Cell of interest centered in the field; peripheral blood film — 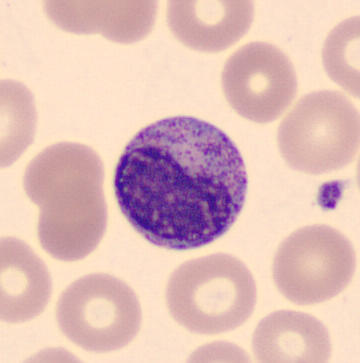This is a myelocyte.